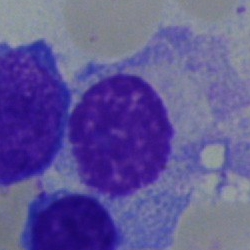A plasmacyte on a bone marrow smear.